Bone marrow aspirate smear; cropped around one cell — 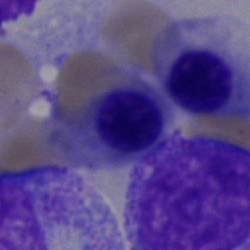

Morphology — normoblast.